Bone marrow aspirate smear: 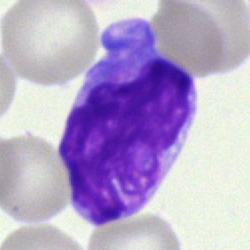

Q: What cell is this?
A: It is a blast cell.